Bone marrow smear
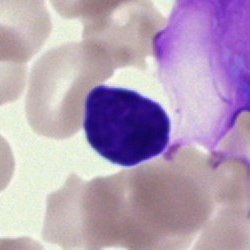Q: Which cell type is shown here?
A: It is a lymphocyte.